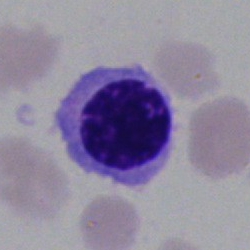 Bone marrow smear showing a normoblast.